Bone marrow smear:
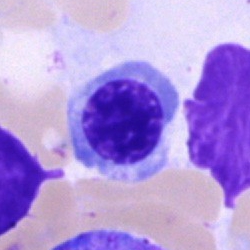
Specimen: bone marrow aspirate smear.
Cell: erythroblast.
Lineage: erythroid.